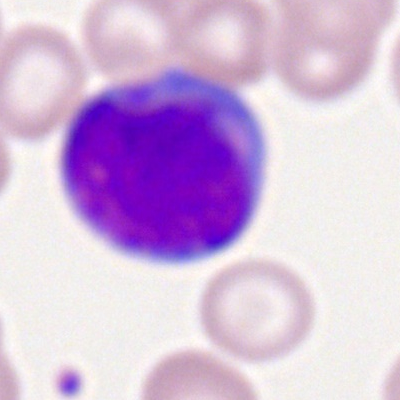{"cell_type": "myeloblast", "lineage": "myeloid"}